Brightfield, 40× oil-immersion objective · bone marrow aspirate smear
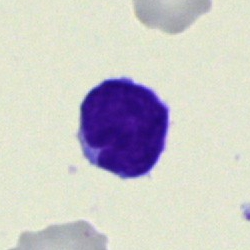

Q: What type of cell is this?
A: This is a lymphocyte.